Bone marrow aspirate smear; cropped around one cell.
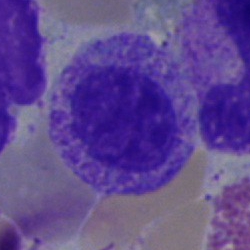

Cell type — myelocyte.